250 by 250 pixels; field centered on one cell; bone marrow aspirate smear
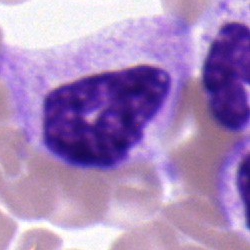 Specimen: bone marrow smear.
Cell type: polymorphonuclear neutrophil.
Lineage: myeloid.